Bone marrow smear.
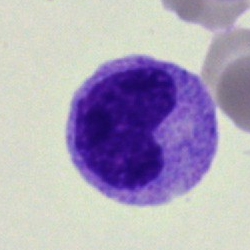

Cell at the center identified as a metamyelocyte.